Pappenheim-stained; bone marrow aspirate smear
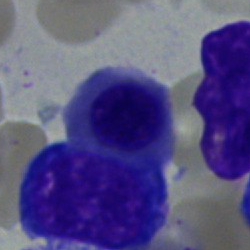
This is a normoblast.